Field centered on one cell; bone marrow aspirate smear — 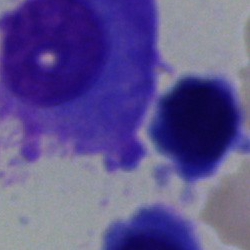 Cell = plasmacyte.